Bone marrow smear; 250×250:
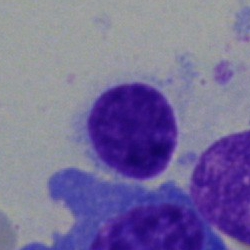 The cell shown is a lymphocyte.